Pappenheim-stained. Bone marrow aspirate smear:
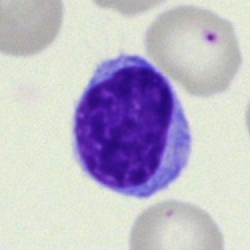
Impression → lymphocyte.